Bone marrow smear — 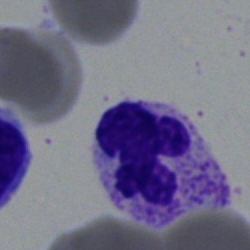 The cell is polymorphonuclear neutrophil.